Bone marrow smear:
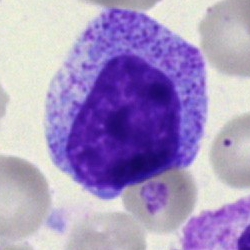
Myelocyte.